Bone marrow aspirate smear: 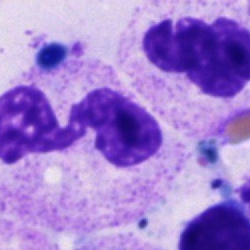
Morphology consistent with a neutrophil (segmented).